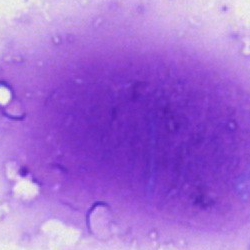
An artifact.